Bone marrow smear.
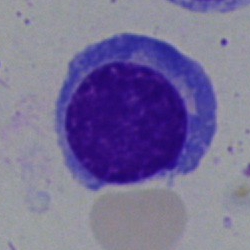This is a normoblast.